Bone marrow aspirate smear
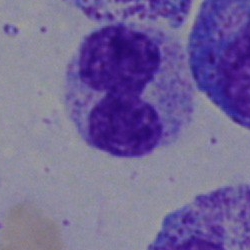

Morphology consistent with a polymorphonuclear neutrophil.